Bone marrow aspirate smear. Cropped around one cell:
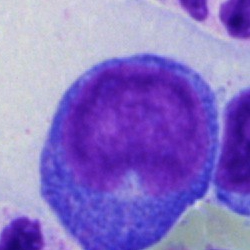This is a promyelocyte.